Field centered on one cell; bone marrow smear
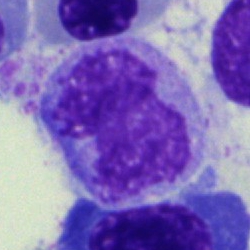 Morphological class — monocyte.